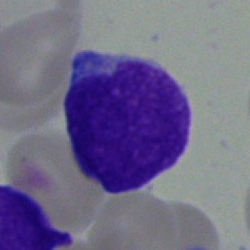

Q: What is shown here?
A: It is a blast.